250 by 250 pixels · bone marrow aspirate smear:
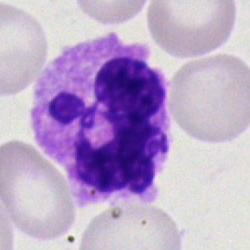
Q: What is shown here?
A: A neutrophil (segmented).